Single-cell crop · bone marrow aspirate smear: 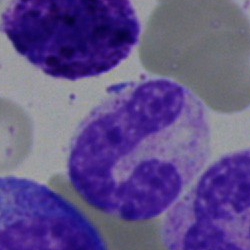Showing a segmented neutrophil.